40× oil immersion · bone marrow smear.
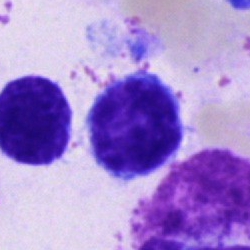

The morphological class is lymphocyte.